Bone marrow aspirate smear — 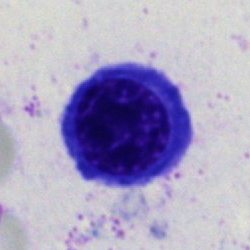
This is a nucleated red cell.